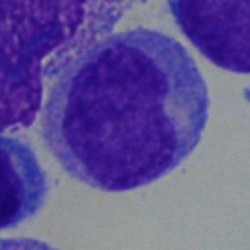Q: Identify the cell.
A: Monocyte.